250 by 250 pixels · bone marrow smear: 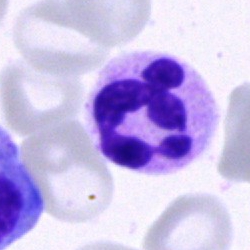Polymorphonuclear neutrophil.